Peripheral blood film. 400×400 px: 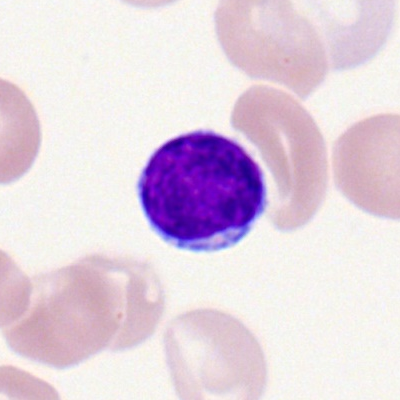

Cell at the center identified as a typical lymphocyte.